Bone marrow aspirate smear.
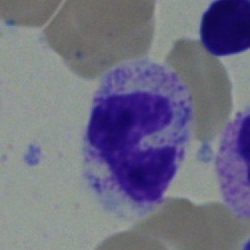 Cell at the center identified as a neutrophil (segmented).